Peripheral blood film.
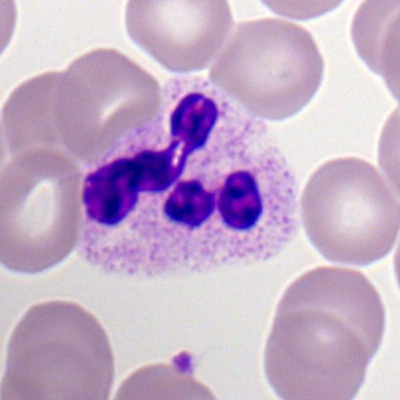 Morphology — polymorphonuclear neutrophil.